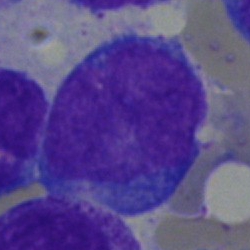The cell is blast.